Peripheral blood smear
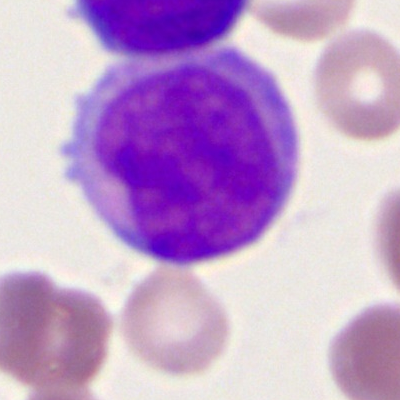 Cell at the center identified as a monocyte.